Bone marrow smear:
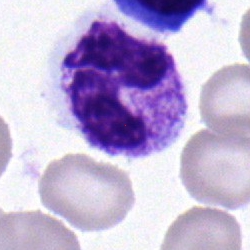

Showing a stab cell.